Field centered on one cell; brightfield microscopy, 40× oil immersion; bone marrow smear: 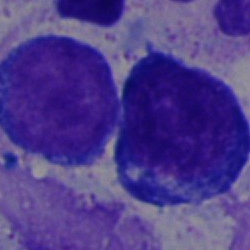
A nucleated red cell.